MGG stain. Peripheral blood smear
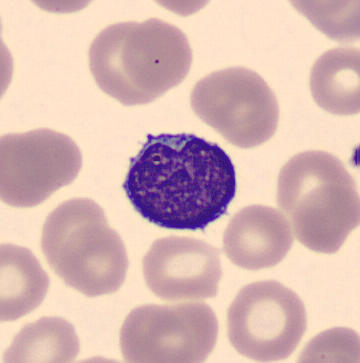 Q: What is the morphological classification of this cell?
A: Lymphocyte.